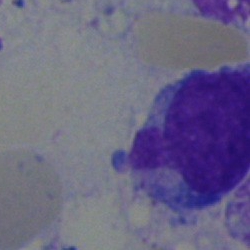
Specimen: bone marrow smear.
Cell: blast cell.